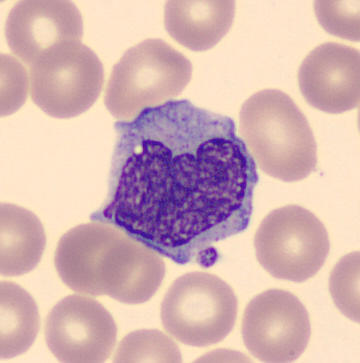 Q: Which cell type is shown here?
A: A monocyte. Peripheral blood smear · CellaVision DM96 · image size 360×363.